Cell of interest centered in the field. Romanowsky stain. Peripheral blood film
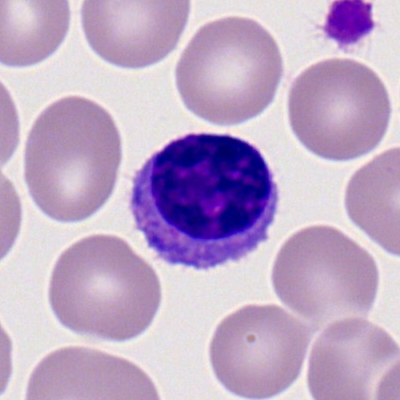
Q: What cell is this?
A: A lymphocyte.